40× objective, oil immersion · bone marrow aspirate smear · image size 250×250.
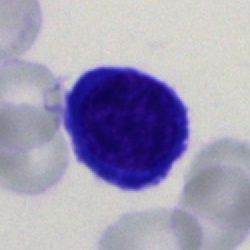Specimen: bone marrow smear.
Morphological class: lymphocyte.
Lineage: lymphoid.